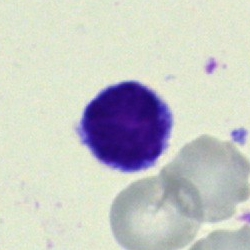

The cell is lymphocyte.